Single-cell crop. Bone marrow smear.
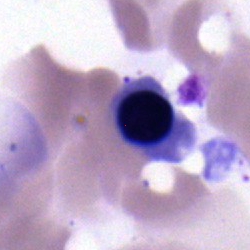Q: What is the morphological classification of this cell?
A: A normoblast.